250×250 px · MGG-stained · bone marrow smear — 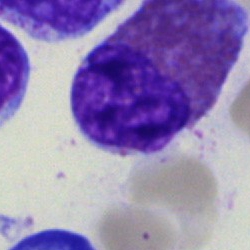
The cell shown is an eosinophil.